Bone marrow smear
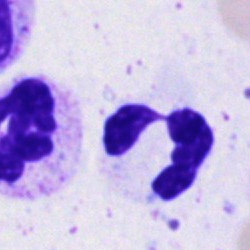

Q: Which cell type is shown here?
A: Neutrophil (segmented).